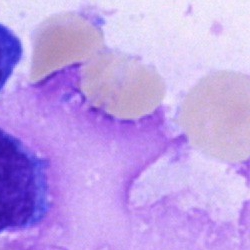
{"cell_type": "artefact"}